Bone marrow aspirate smear
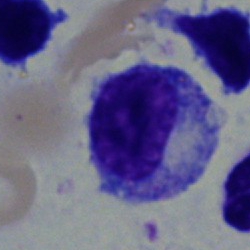

The morphological class is myelocyte.